Peripheral blood smear · 400×400: 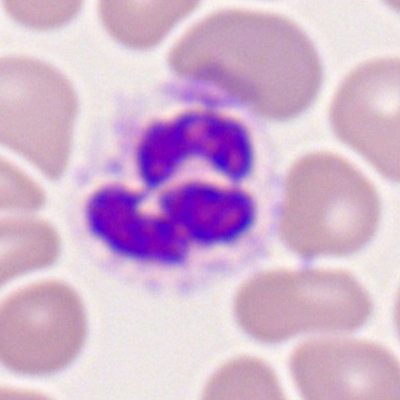 Q: Identify the cell.
A: This is a neutrophil (segmented).